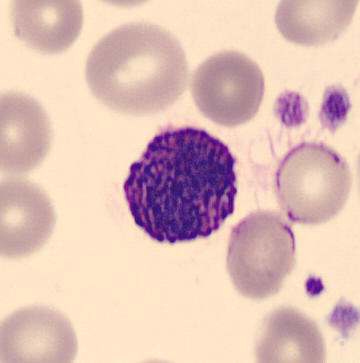Peripheral blood film · 360 by 363 pixels · cell of interest centered in the field.

Morphology consistent with a basophil.